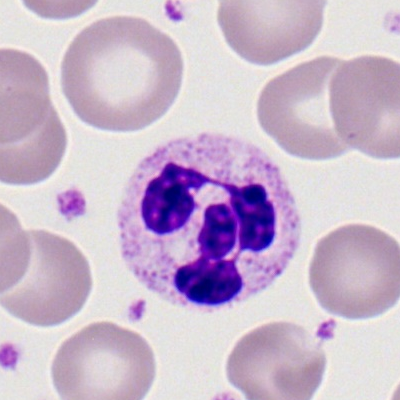
Morphological class: segmented neutrophil.